Bone marrow aspirate smear.
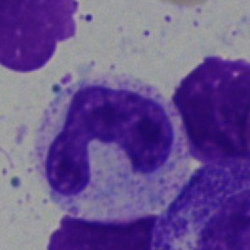Q: Which cell type is shown here?
A: Polymorphonuclear neutrophil.